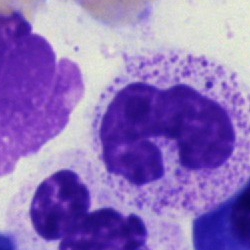 The cell is band neutrophil.